Bone marrow smear · 40× oil immersion · Pappenheim-stained: 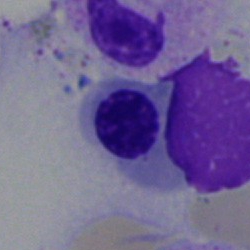 Impression → normoblast.